250 by 250 pixels; bone marrow smear; May-Grünwald-Giemsa stain
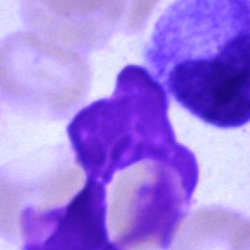

An artifact.